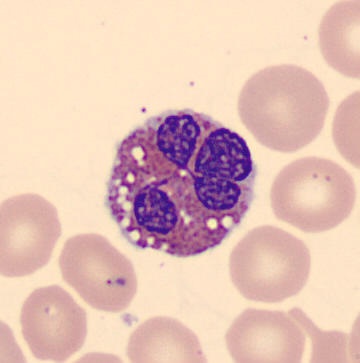

Q: What is this?
A: This is an eosinophilic granulocyte.